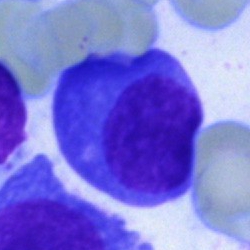 Impression → plasmacyte.